Peripheral blood film
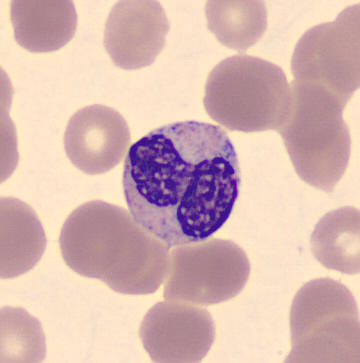

Specimen: peripheral blood smear.
Cell: band neutrophil.